Field centered on one cell; bone marrow aspirate smear:
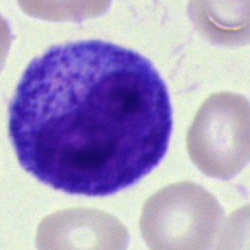
Morphology consistent with a progranulocyte.